Image size 250×250 · 40× objective, oil immersion · bone marrow aspirate smear
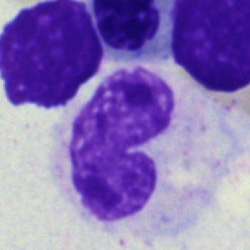

Q: What cell is this?
A: This is a stab cell.